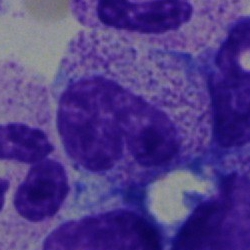

Bone marrow smear showing a band-form neutrophil.